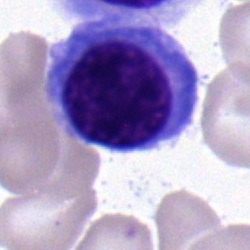
Specimen: bone marrow smear.
Classification: lymphocyte.